Bone marrow smear:
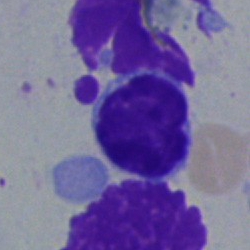 This is a lymphocyte.